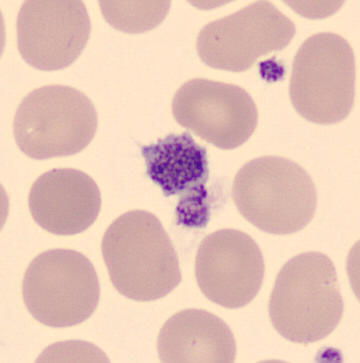
Impression — thrombocyte.